Peripheral blood smear. 100× objective, oil immersion: 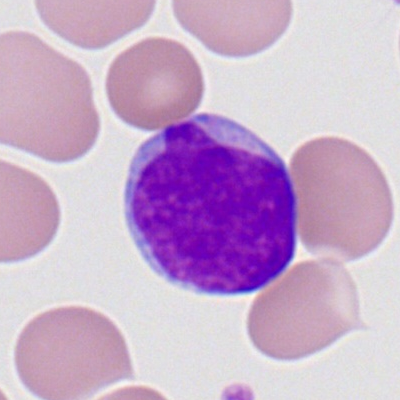 Q: What cell is this?
A: Myeloid blast.